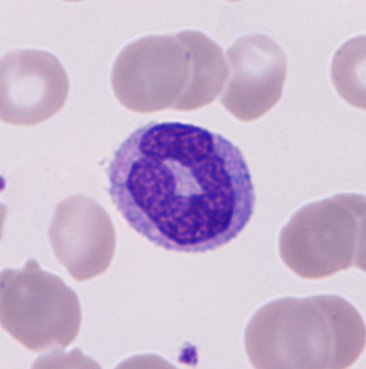 Cell: monocyte. Peripheral blood smear · MGG stain.